Bone marrow smear.
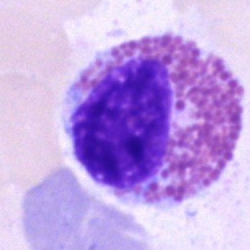

Showing an eosinophil.